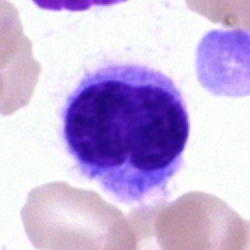
Morphology — hairy cell.